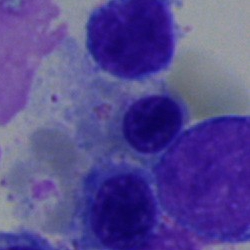Q: What is the morphological classification of this cell?
A: A normoblast.